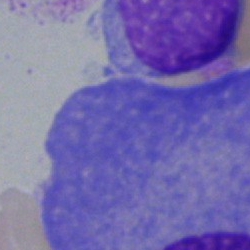 Classification — artefact.